Peripheral blood film: 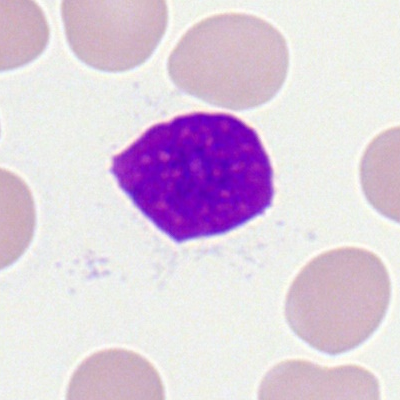
Morphology consistent with a basket cell.